Peripheral blood smear — 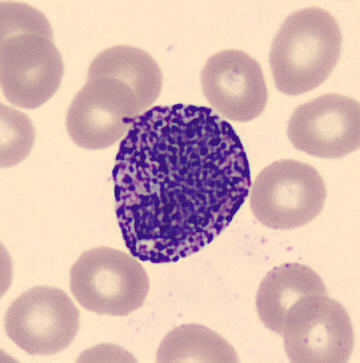 The cell shown is a basophilic granulocyte.